Bone marrow smear — 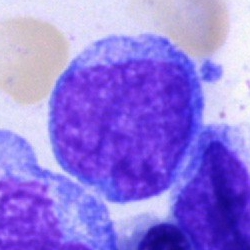
This is a blast.